Bone marrow smear
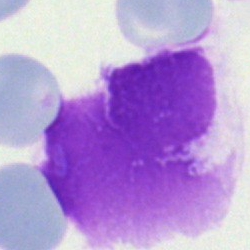

An artefact.